MGG-stained. Bone marrow smear — 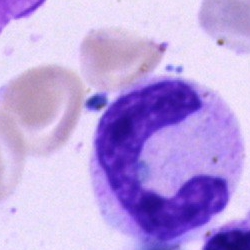

A neutrophil (band).